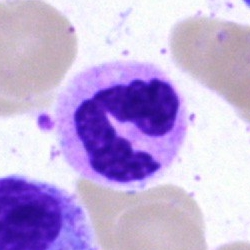 A polymorphonuclear neutrophil on a bone marrow smear.